Cell of interest centered in the field · bone marrow aspirate smear.
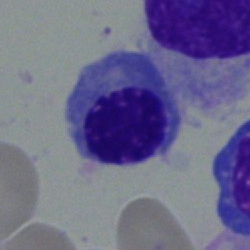Q: What type of cell is this?
A: A normoblast.